Bone marrow aspirate smear. May-Grünwald-Giemsa/Pappenheim stain:
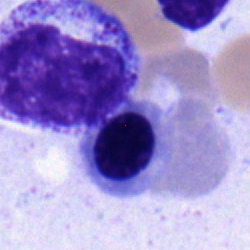
This is a normoblast.